Bone marrow aspirate smear:
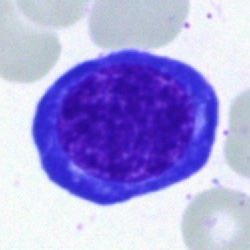
Impression — normoblast.